Cell of interest centered in the field; image size 250×250; bone marrow aspirate smear
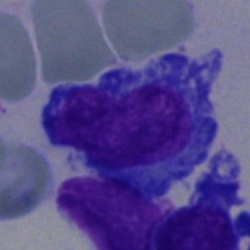

Lymphocyte.